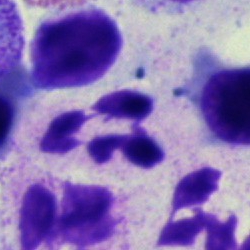

Impression — neutrophil (segmented).